Bone marrow smear; 40× oil immersion — 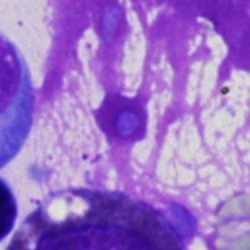
Cell type: artefact.